Bone marrow aspirate smear.
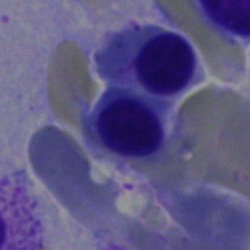 Nucleated red blood cell.